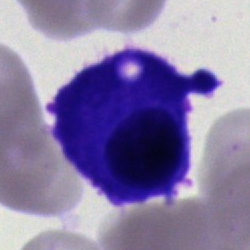 Q: What cell is this?
A: Plasma cell.